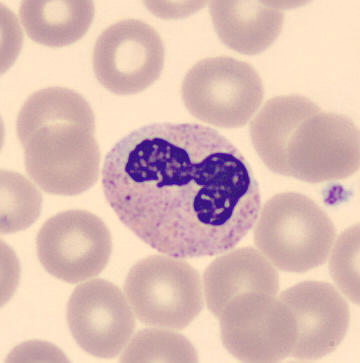
Imaged on a CellaVision DM96 analyser. Peripheral blood smear.
Q: What is shown here?
A: It is a polymorphonuclear neutrophil.